Bone marrow smear: 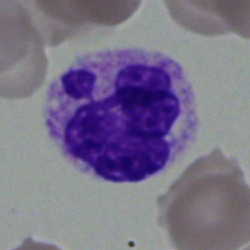 Cell at the center identified as a neutrophil (segmented).